Bone marrow aspirate smear; cell of interest centered in the field
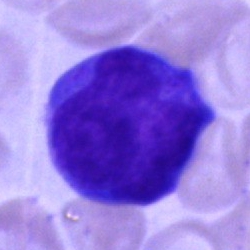The cell shown is a blast.